Bone marrow smear: 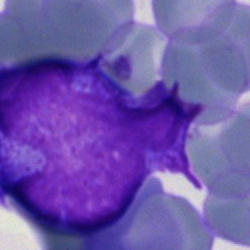
Morphology → blast cell.